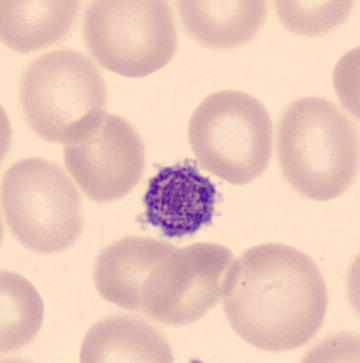
Image: 360 by 363 pixels. Specimen: peripheral blood film.
Classification: platelet (thrombocyte).